Bone marrow smear. May-Grünwald-Giemsa/Pappenheim stain. Image size 250×250: 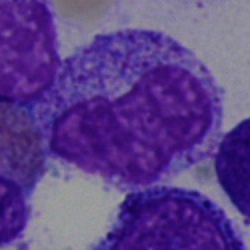The classification is metamyelocyte.